Bone marrow smear. MGG-stained
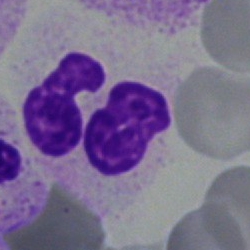 Q: What type of cell is this?
A: It is a polymorphonuclear neutrophil.